Bone marrow smear
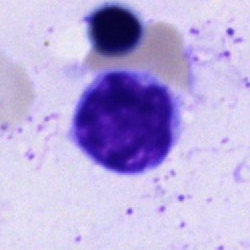Impression → plasma cell.